Image size 250×250; bone marrow aspirate smear; brightfield microscopy, 40× oil immersion: 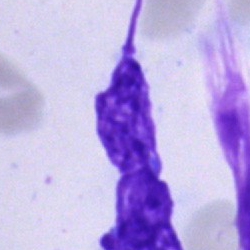

Q: What is shown here?
A: This is an artifact.